Bone marrow aspirate smear. Cropped around one cell. 250 by 250 pixels: 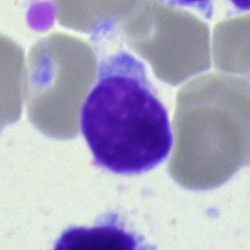

{"cell_type": "lymphocyte", "lineage": "lymphoid"}